Bone marrow smear. Single-cell crop
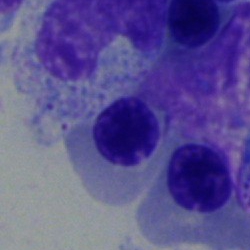
Cell type = nucleated red blood cell.